Bone marrow aspirate smear:
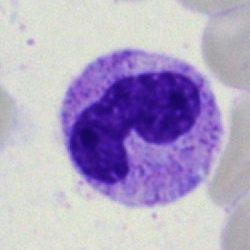
Impression — band neutrophil.